Bone marrow aspirate smear — 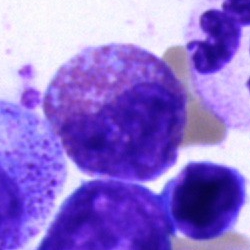
Q: Which cell type is shown here?
A: This is an eosinophil.